Single-cell crop · peripheral blood film: 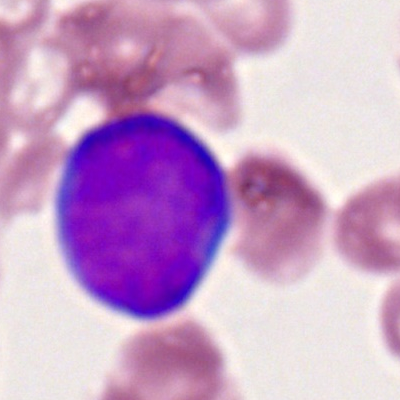A myeloblast.